May-Grünwald-Giemsa/Pappenheim stain. Bone marrow smear.
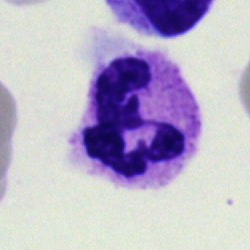Cell: segmented neutrophil.